Bone marrow smear: 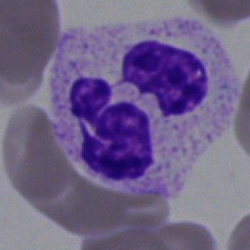Specimen: bone marrow smear.
Morphological class: neutrophil (segmented).
Lineage: myeloid.